Peripheral blood film. Romanowsky-stained — 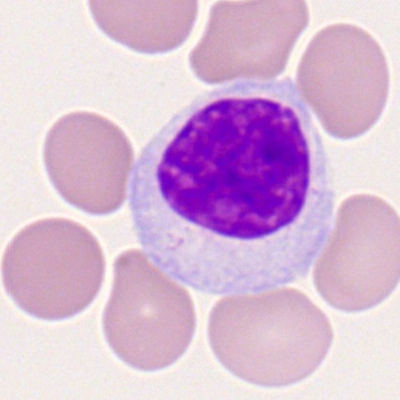 Cell type = lymphocyte.